40× oil immersion · field centered on one cell · bone marrow aspirate smear:
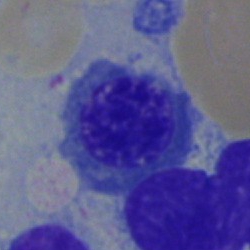Showing a normoblast.